Bone marrow smear.
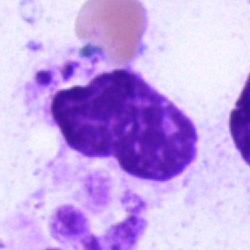 Specimen: bone marrow aspirate smear.
Classification: artefact.